Brightfield microscopy, 40× oil immersion · bone marrow smear
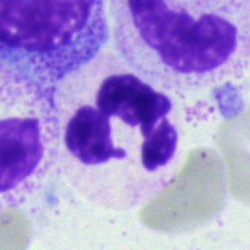

Cell type: polymorphonuclear neutrophil.